Bone marrow aspirate smear. May-Grünwald-Giemsa stain:
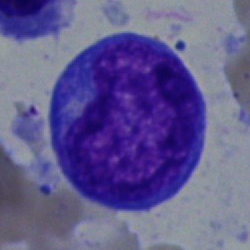
Morphology consistent with a blast.